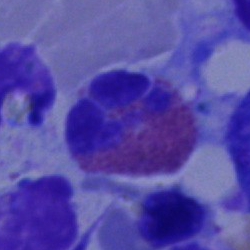

Cell at the center identified as an eosinophilic granulocyte.